Cell of interest centered in the field · Pappenheim-stained · bone marrow smear: 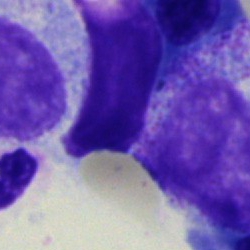
Classification = unidentifiable cell.